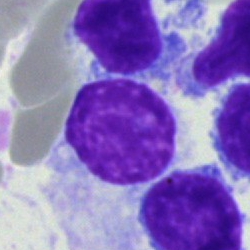The morphological class is lymphocyte.